Bone marrow aspirate smear:
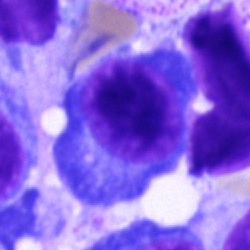

A plasma cell.